Bone marrow aspirate smear
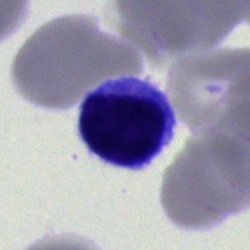
Q: Identify the cell.
A: Lymphocyte.